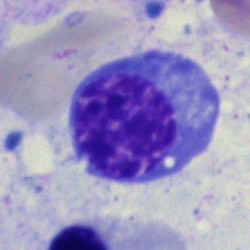

Cell = normoblast.